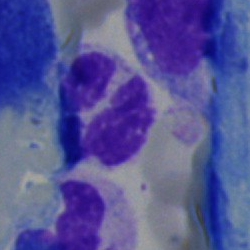 Specimen: bone marrow aspirate smear.
Cell: segmented neutrophil.
Lineage: myeloid.